Image size 250×250. Bone marrow smear — 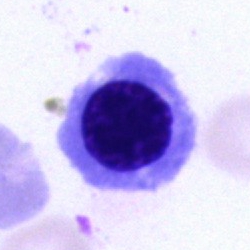
Q: What cell is this?
A: It is a nucleated red blood cell.